Bone marrow aspirate smear — 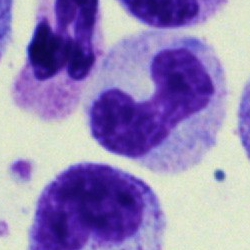
This is a stab cell.